40× oil immersion. Bone marrow smear.
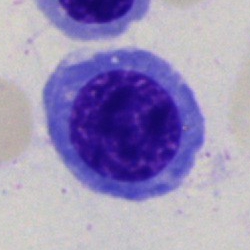

A nucleated red cell.